250 by 250 pixels; 40× objective, oil immersion; bone marrow smear:
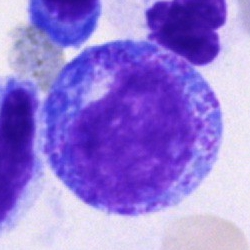Q: What type of cell is this?
A: A progranulocyte.